Bone marrow aspirate smear — 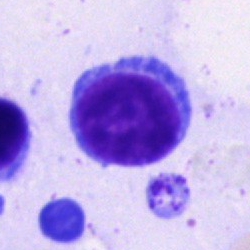

Classification — lymphocyte.